Bone marrow smear. Field centered on one cell
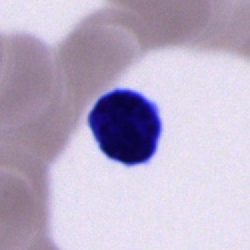

Morphology → lymphocyte.